Bone marrow aspirate smear: 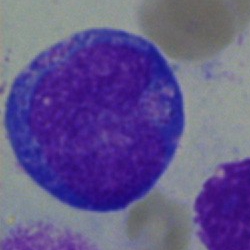

Morphological class: blast.